Pappenheim-stained; bone marrow smear; brightfield microscopy, 40× oil immersion: 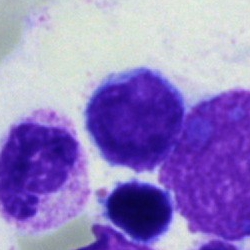

This is a lymphocyte.